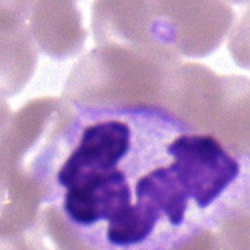 Impression → neutrophil (segmented).